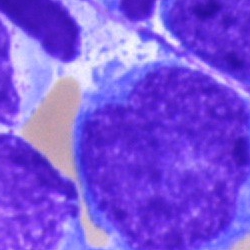

Bone marrow smear showing a blast cell.